Bone marrow smear. May-Grünwald-Giemsa stain: 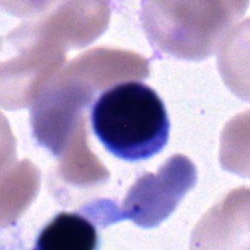
Q: Identify the cell.
A: It is a lymphocyte.